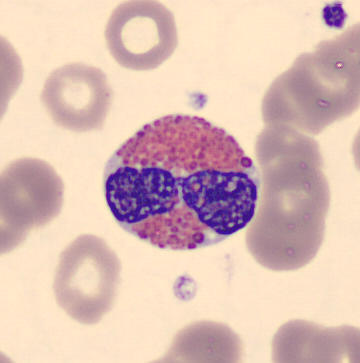Peripheral blood film.

Classification: eosinophil.